Cropped around one cell · bone marrow smear: 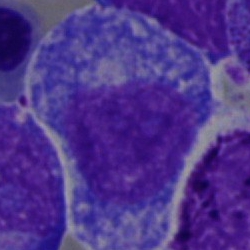{"cell_type": "promyelocyte"}